Peripheral blood film. Cropped around one cell: 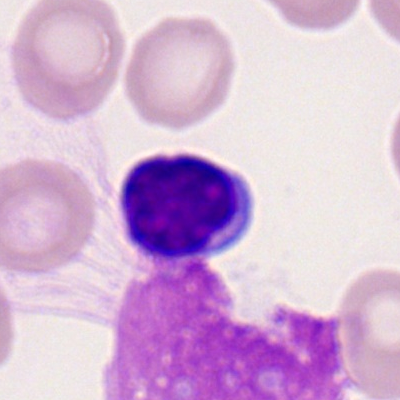Q: Which cell type is shown here?
A: This is a lymphocyte.